Bone marrow smear; image size 250×250; May-Grünwald-Giemsa stain
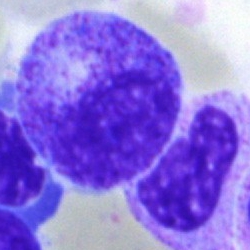

Q: Identify the cell.
A: Myelocyte.